Peripheral blood film — 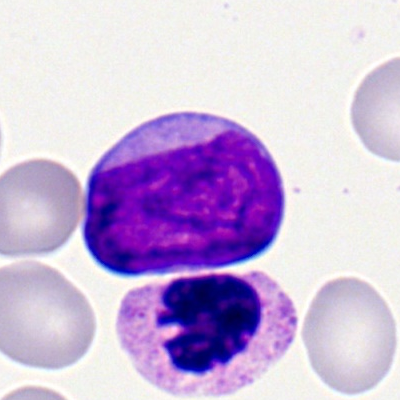
Morphological class: myeloblast.